250×250 · bone marrow smear
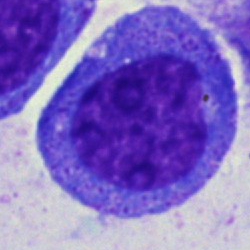
Q: Identify the cell.
A: It is a progranulocyte.